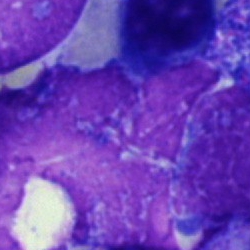 This is an artefact.